Bone marrow aspirate smear: 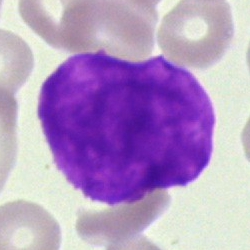
The classification is artifact.